Peripheral blood film: 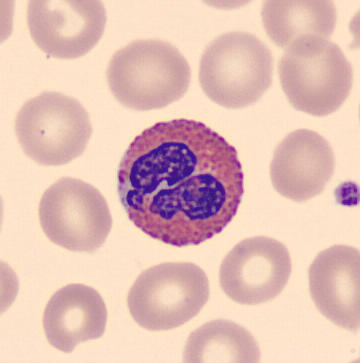The morphological class is eosinophil.